Peripheral blood smear:
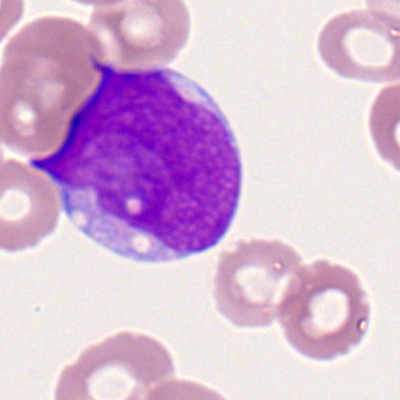{"cell_type": "myeloblast", "lineage": "myeloid"}